Single-cell crop. MGG-stained. Bone marrow aspirate smear: 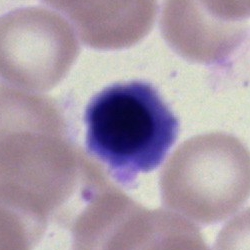

Morphological class = nucleated red cell.